Bone marrow aspirate smear. Image size 250×250 — 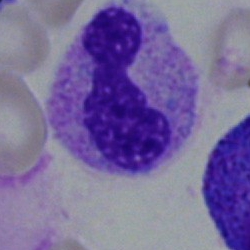 Specimen: bone marrow smear.
Cell type: band-form neutrophil.
Lineage: myeloid.